250×250 px · brightfield, 40× oil-immersion objective · bone marrow aspirate smear: 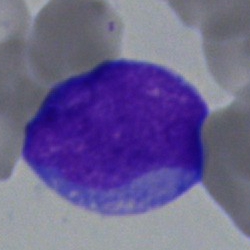

Showing a blast.